Single-cell crop; bone marrow aspirate smear: 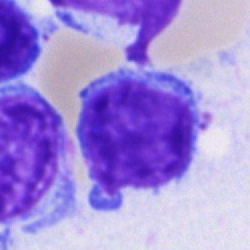

Impression → lymphocyte.